Bone marrow smear.
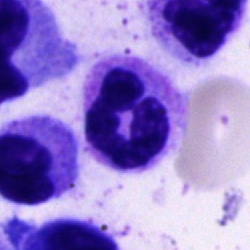Cell type = neutrophil (segmented).